Bone marrow aspirate smear. 40× objective, oil immersion. 250 by 250 pixels: 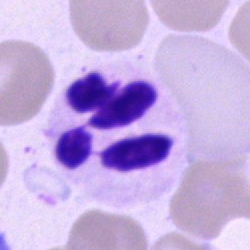 Morphology consistent with a neutrophil (segmented).